Bone marrow smear — 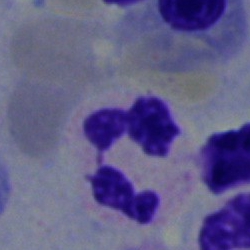
Q: Identify the cell.
A: A segmented neutrophil.